Peripheral blood smear: 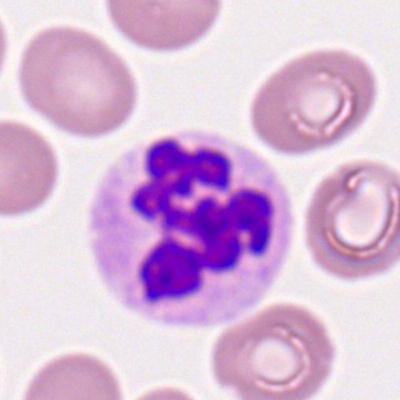 Morphological class: neutrophil (segmented).